Bone marrow aspirate smear.
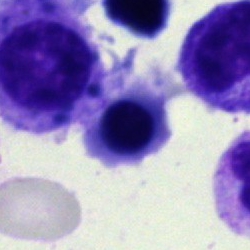
Morphology — erythroblast.